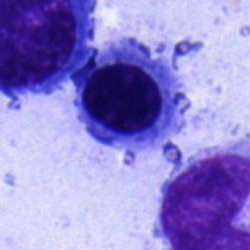

Single-cell crop from a bone marrow smear: nucleated red blood cell.